250×250 px. Bone marrow aspirate smear. Single-cell crop: 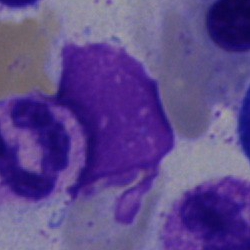

Artefact.